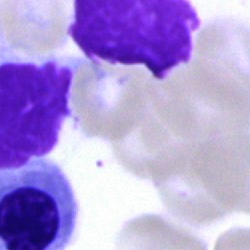 The cell shown is an artefact.